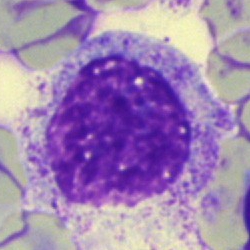 A promyelocyte on a bone marrow smear.